Bone marrow aspirate smear.
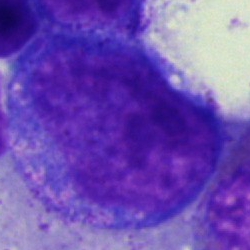 This is a progranulocyte.